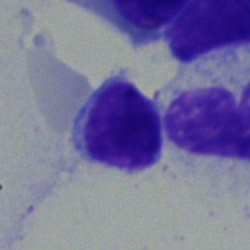

Lymphocyte.